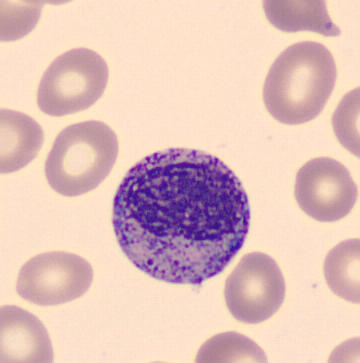 Image: Peripheral blood smear · CellaVision DM96.

Q: What is shown here?
A: A myelocyte.